May-Grünwald-Giemsa stain · bone marrow smear:
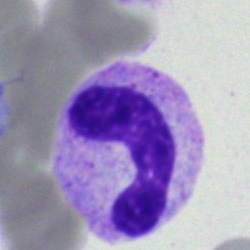Cell at the center identified as a neutrophil (band).